Bone marrow smear · 40× objective, oil immersion: 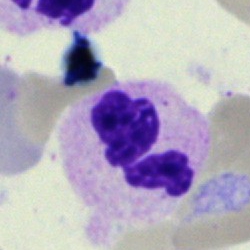 Q: What type of cell is this?
A: A segmented neutrophil.